MGG-stained. Bone marrow smear: 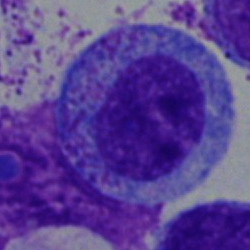{"cell_type": "promyelocyte"}